Peripheral blood smear. 400×400. Romanowsky stain
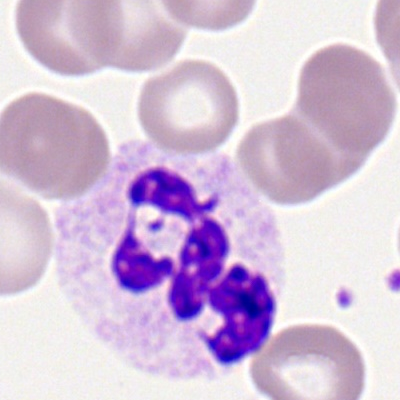Cell at the center identified as a polymorphonuclear neutrophil.